250×250; bone marrow smear
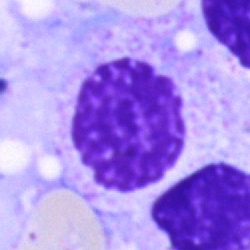

An artifact.